Bone marrow aspirate smear
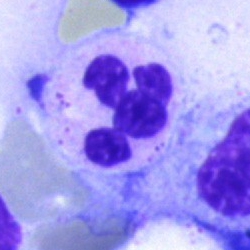

The cell is polymorphonuclear neutrophil.